Bone marrow smear: 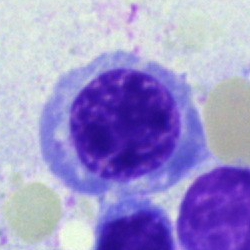
Q: What is the morphological classification of this cell?
A: A nucleated red blood cell.